Bone marrow aspirate smear: 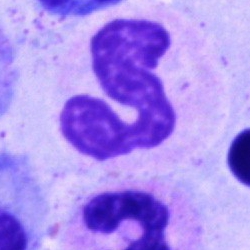

Polymorphonuclear neutrophil.